Field centered on one cell; bone marrow smear; 40× oil immersion
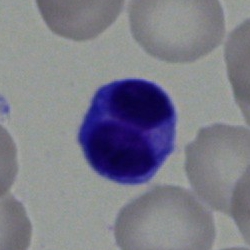Classification — lymphocyte.